Field centered on one cell · bone marrow smear
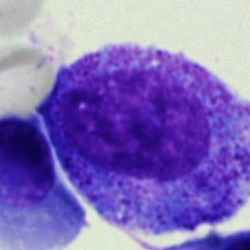 Q: What is shown here?
A: It is a promyelocyte.